Bone marrow smear:
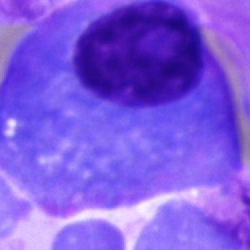 Classification — plasma cell.